Bone marrow smear. 250×250. 40× oil immersion.
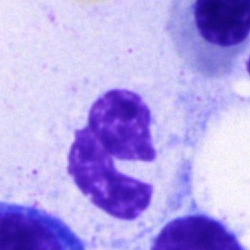

Cell type: segmented neutrophil.